Bone marrow smear
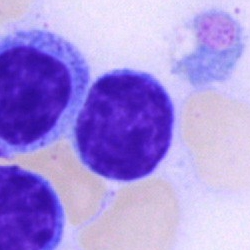 Morphology → lymphocyte.